Bone marrow aspirate smear:
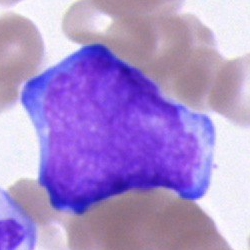Cell type — blast.